250×250 px · bone marrow smear:
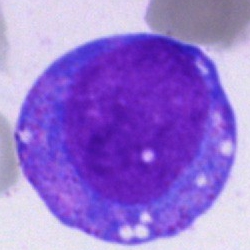
Morphological class = blast.